Peripheral blood smear; Romanowsky-stained.
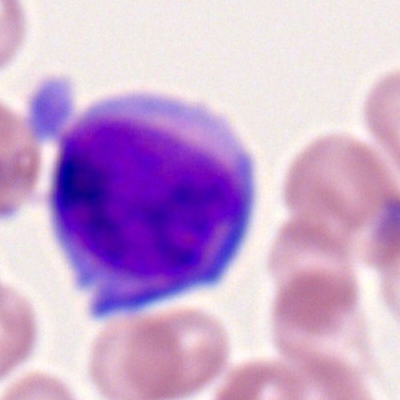
The cell shown is a myeloid blast.